Bone marrow aspirate smear; May-Grünwald-Giemsa/Pappenheim stain — 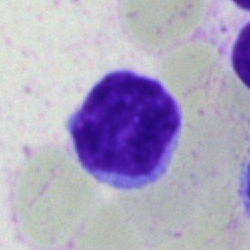
A lymphocyte.